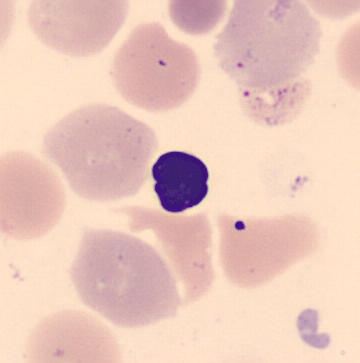

This is a nucleated red blood cell.